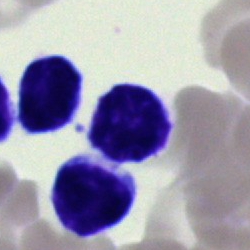

Specimen: bone marrow aspirate smear.
Morphological class: lymphocyte.
Lineage: lymphoid.